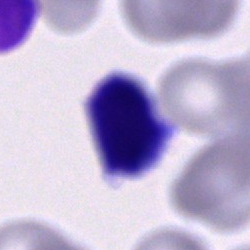
Showing an unidentifiable cell.